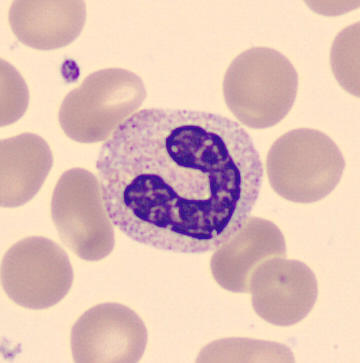

Peripheral blood film, cell at the center — band-form neutrophil.